Bone marrow smear: 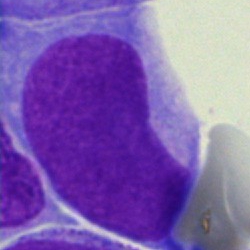 Q: What is the morphological classification of this cell?
A: A blast cell.